250×250; bone marrow aspirate smear
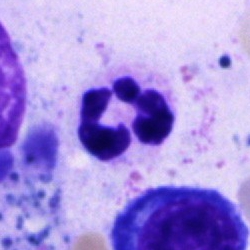

Cell — polymorphonuclear neutrophil.